Peripheral blood smear.
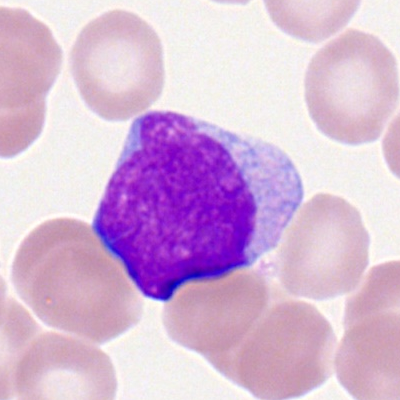The cell type is myeloid blast.